Bone marrow aspirate smear. May-Grünwald-Giemsa stain.
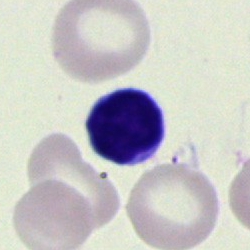The cell shown is a lymphocyte.